Bone marrow smear: 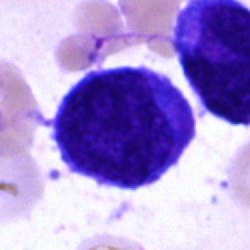

Cell: blast.